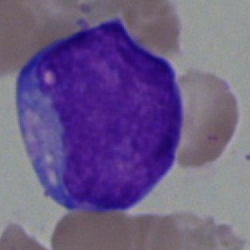The cell type is blast cell.